Cropped around one cell; 40× objective, oil immersion; bone marrow aspirate smear
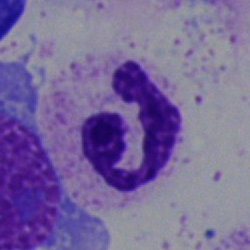

Classification = neutrophil (segmented).